Bone marrow aspirate smear; image size 250×250; brightfield, 40× oil-immersion objective
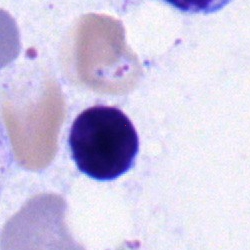

A lymphocyte.